Peripheral blood smear: 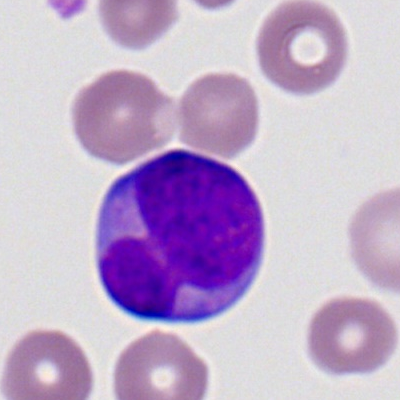 The cell shown is a myeloblast.